Bone marrow smear:
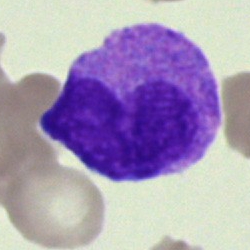

Cell at the center identified as a metamyelocyte.